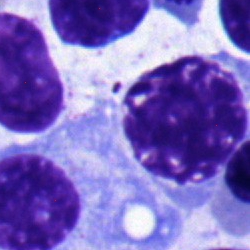The cell type is nucleated red blood cell.